Bone marrow smear:
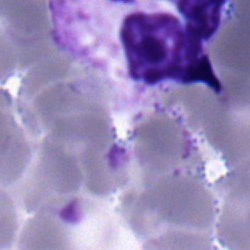 Morphological class = segmented neutrophil.